Peripheral blood smear.
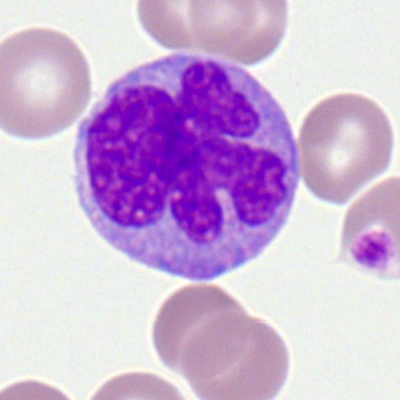 Q: What is the morphological classification of this cell?
A: Monocyte.